Brightfield microscopy, 40× oil immersion. Bone marrow aspirate smear. Image size 250×250
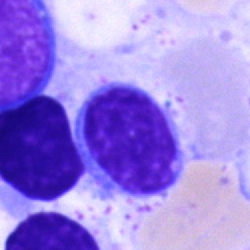

Lymphocyte.